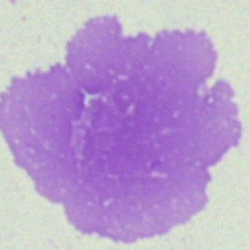 Impression — artifact.